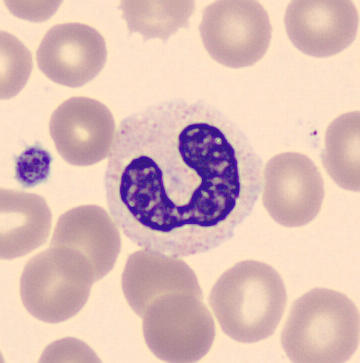 Acquisition: Peripheral blood smear · MGG-stained.
Impression — band-form neutrophil.